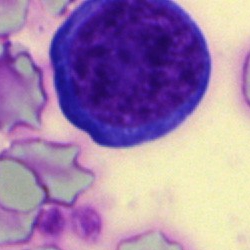
Cell: erythroblast.